Bone marrow smear — 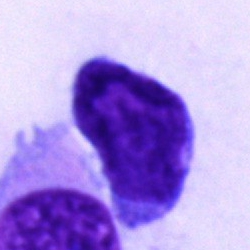 Specimen: bone marrow smear.
Classification: blast cell.